Bone marrow smear.
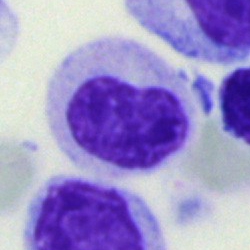
Specimen: bone marrow aspirate smear.
Cell type: band-form neutrophil.
Lineage: myeloid.